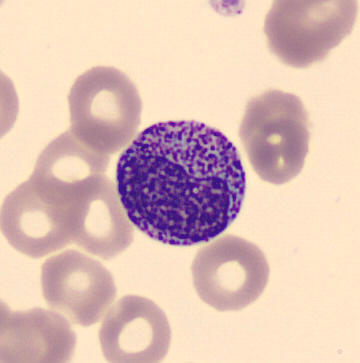
Q: What is shown here?
A: It is a myelocyte.
Peripheral blood film.